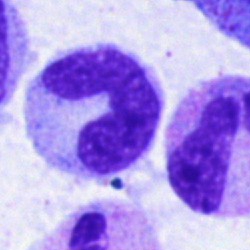 Morphological class: stab cell.